40× oil immersion. MGG-stained. Bone marrow aspirate smear
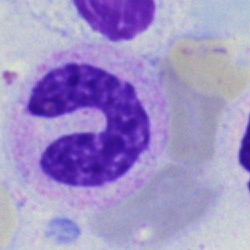
Q: What type of cell is this?
A: Neutrophil (band).